Bone marrow aspirate smear. MGG-stained. Field centered on one cell:
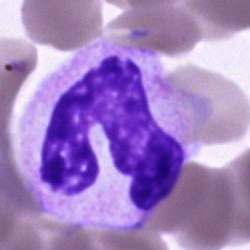
Specimen: bone marrow smear.
Cell type: band neutrophil.